Bone marrow smear
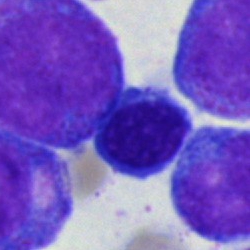 The cell type is nucleated red cell.